Bone marrow aspirate smear · brightfield microscopy, 40× oil immersion
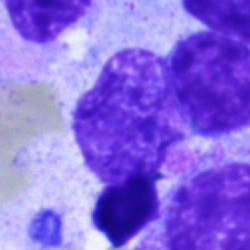 Q: What is shown here?
A: An artifact.